Bone marrow smear; May-Grünwald-Giemsa stain.
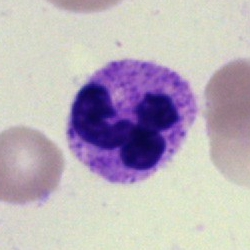This is a polymorphonuclear neutrophil.